Bone marrow smear.
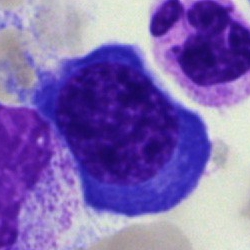
Classification — erythroblast.